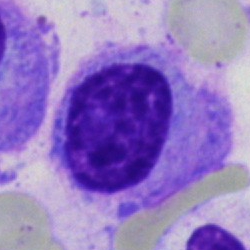Morphology consistent with a plasmacyte.